Romanowsky stain. Peripheral blood smear
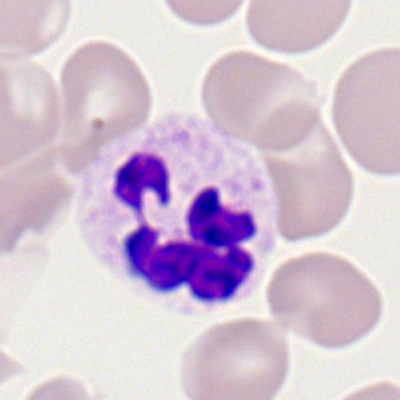
This is a polymorphonuclear neutrophil.